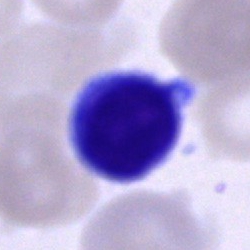Cell type — lymphocyte.